Bone marrow smear — 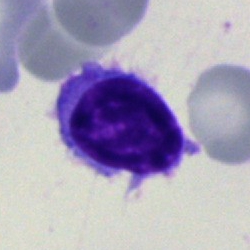
Lymphocyte.